40× objective, oil immersion. Bone marrow smear — 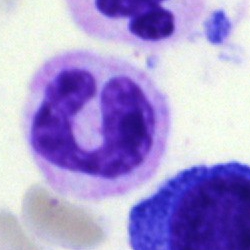{"cell_type": "stab cell", "lineage": "myeloid"}